Image size 250×250; bone marrow smear; May-Grünwald-Giemsa stain — 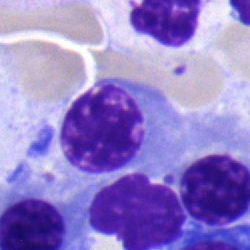 Morphological class: normoblast.